Bone marrow aspirate smear: 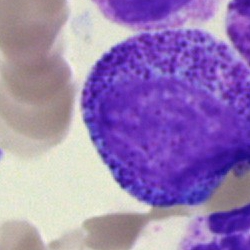

Classification — myelocyte.